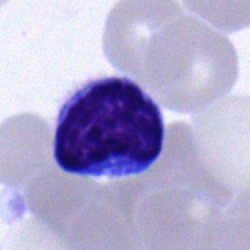
This is a lymphocyte.